Single-cell crop; bone marrow aspirate smear: 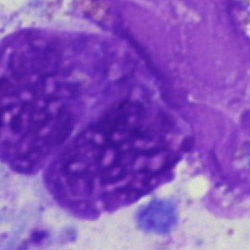Cell type — artefact.